Bone marrow aspirate smear.
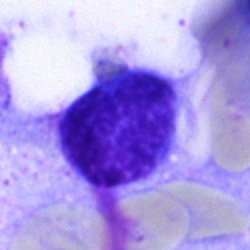 Specimen: bone marrow aspirate smear.
Morphological class: lymphocyte.
Lineage: lymphoid.